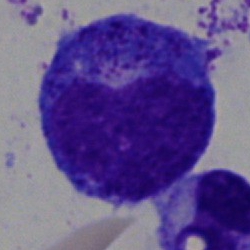A promyelocyte on a bone marrow smear.